Bone marrow aspirate smear.
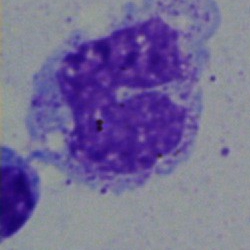
The cell shown is a monocyte.